Bone marrow aspirate smear · 40× objective, oil immersion — 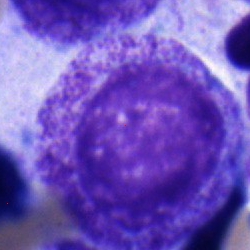Q: What is the morphological classification of this cell?
A: This is a progranulocyte.